Peripheral blood film — 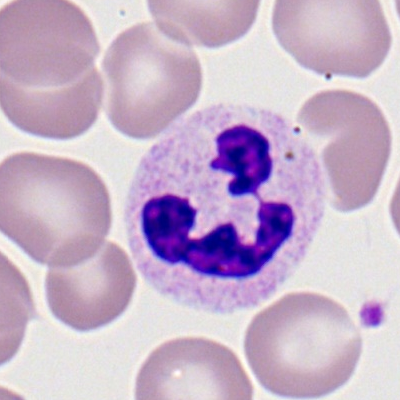

Q: Identify the cell.
A: This is a neutrophil (segmented).